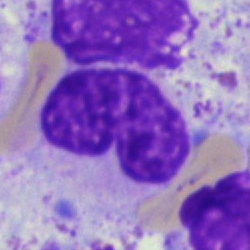

The morphological class is artefact.